Bone marrow aspirate smear:
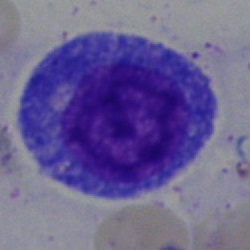
{"cell_type": "promyelocyte", "lineage": "myeloid"}